40× objective, oil immersion. Bone marrow smear. May-Grünwald-Giemsa/Pappenheim stain: 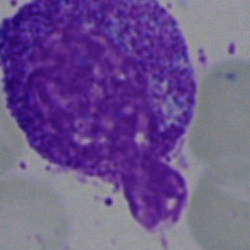
{"cell_type": "artefact"}